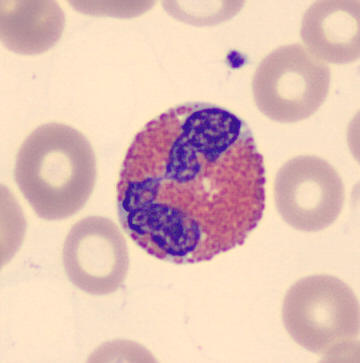
An eosinophilic granulocyte.
Peripheral blood film.